Bone marrow aspirate smear: 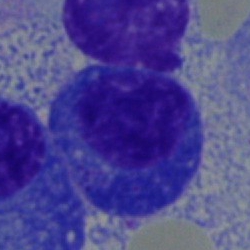

Cell type: plasmacyte.